Bone marrow aspirate smear.
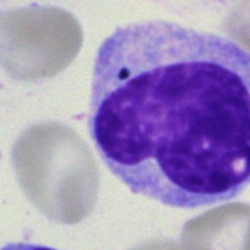

Impression → monocyte.